Bone marrow smear
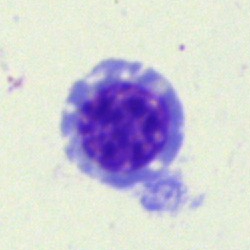

Cell: nucleated red cell.